Bone marrow aspirate smear:
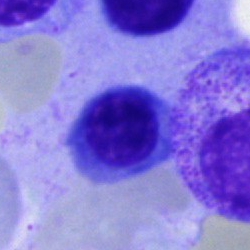 Morphology consistent with a nucleated red cell.